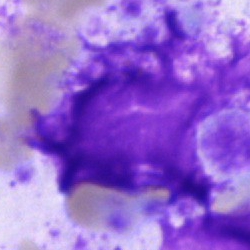 Q: What is shown here?
A: This is an artefact.